Bone marrow aspirate smear. Brightfield microscopy, 40× oil immersion. MGG-stained — 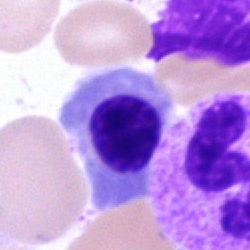 Impression — nucleated red cell.